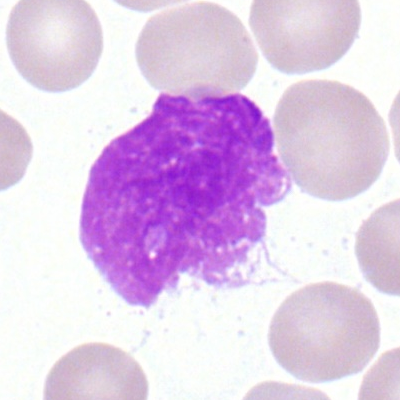
Peripheral blood smear showing a basket cell.